Bone marrow smear · field centered on one cell · 250 by 250 pixels
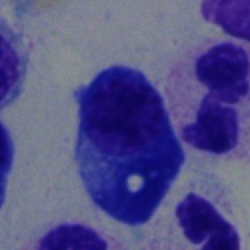

Impression — plasma cell.